Bone marrow smear:
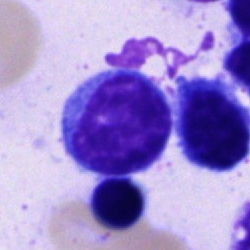 Classification — lymphocyte.